Pappenheim-stained · bone marrow aspirate smear: 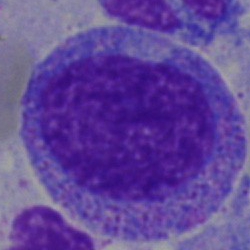 The cell shown is a myelocyte.